Peripheral blood smear
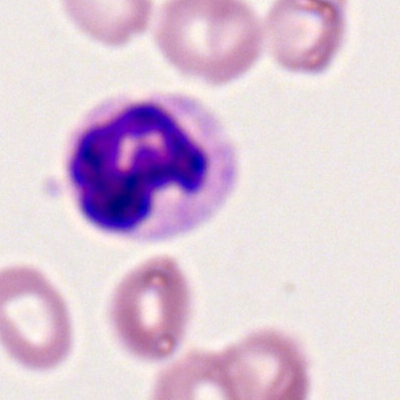

Morphology consistent with a polymorphonuclear neutrophil.